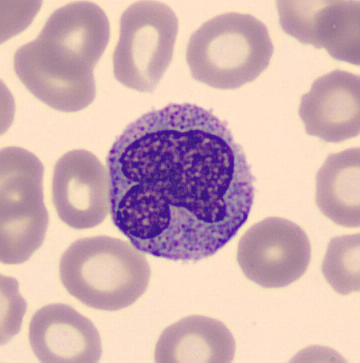

Peripheral blood film.
Q: What is the morphological classification of this cell?
A: Monocyte.